Peripheral blood film
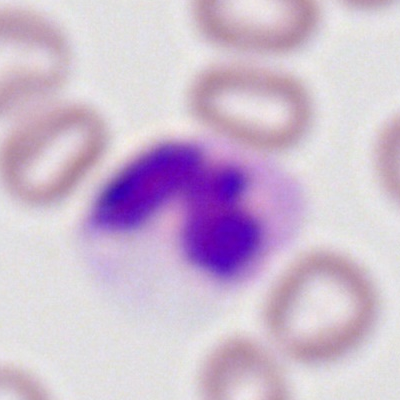
This is a polymorphonuclear neutrophil.